Bone marrow aspirate smear.
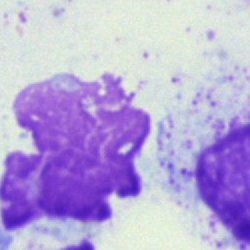 Q: What is shown here?
A: It is an artifact.